Bone marrow aspirate smear; May-Grünwald-Giemsa stain: 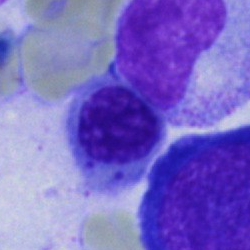
Impression → nucleated red blood cell.